Bone marrow smear · 250×250 · Pappenheim-stained
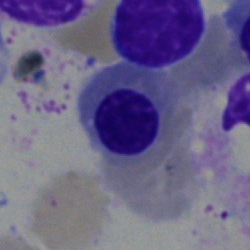 Showing a normoblast.